Bone marrow smear:
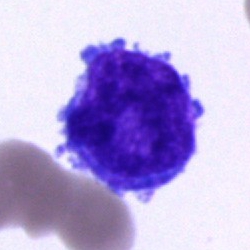

Q: What is shown here?
A: Blast cell.